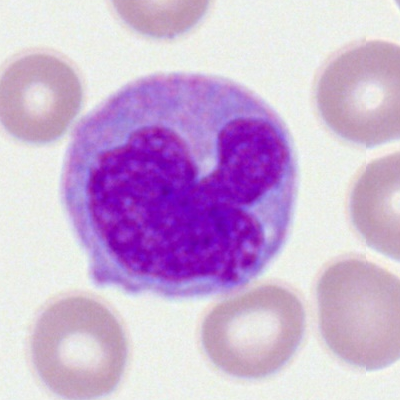 A monocyte.